Peripheral blood film; Romanowsky-type stain.
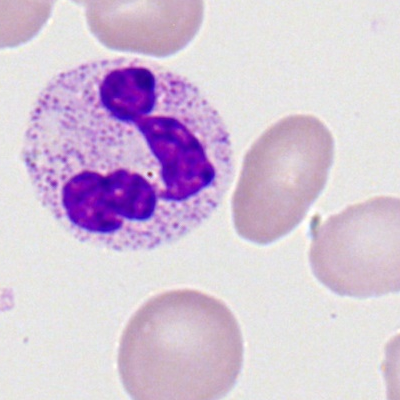 Cell type — neutrophil (segmented).